Bone marrow aspirate smear: 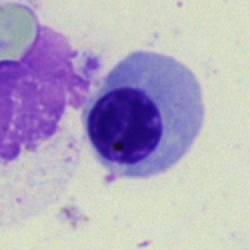

Morphology consistent with a nucleated red cell.